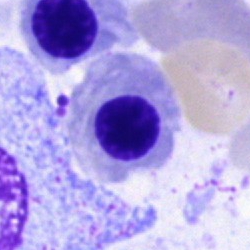
A normoblast.